Bone marrow aspirate smear; field centered on one cell
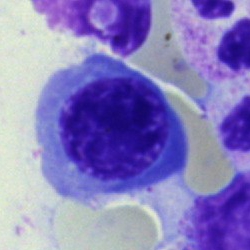
Q: What cell is this?
A: Nucleated red cell.